Bone marrow aspirate smear — 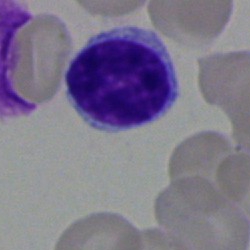Q: What type of cell is this?
A: This is a lymphocyte.